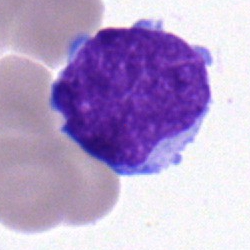

Cell — blast.